Bone marrow aspirate smear: 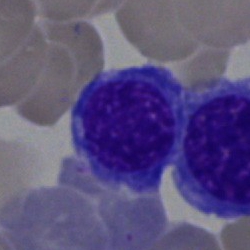
This is a normoblast.